Bone marrow aspirate smear. Field centered on one cell:
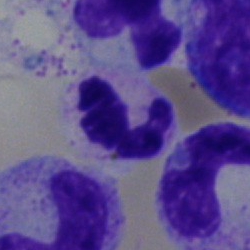 Morphology consistent with a neutrophil (segmented).